40× objective, oil immersion. Bone marrow aspirate smear. May-Grünwald-Giemsa/Pappenheim stain
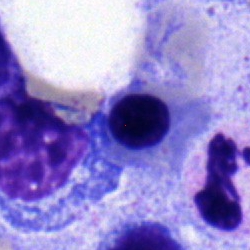 The cell shown is a normoblast.